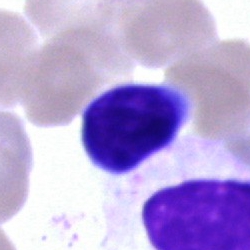
Bone marrow aspirate smear, cell at the center — lymphocyte.